40× objective, oil immersion · field centered on one cell · bone marrow aspirate smear:
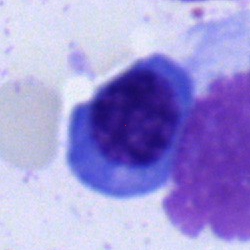This is an erythroblast.